Bone marrow smear — 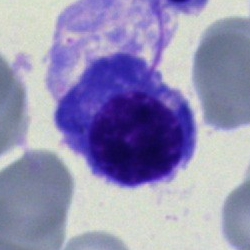

The classification is nucleated red blood cell.